Bone marrow smear: 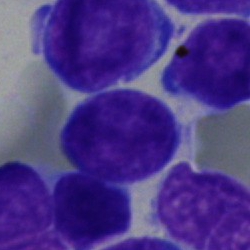
The cell shown is a blast.